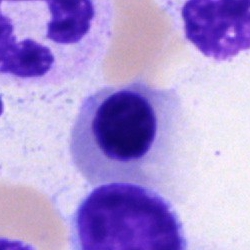

Bone marrow smear showing a nucleated red cell.